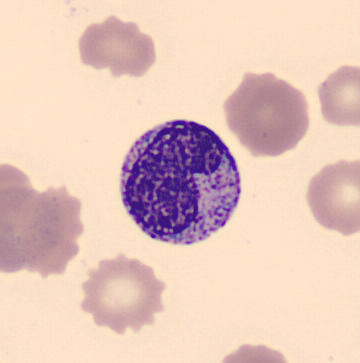 Specimen: peripheral blood smear.
Cell type: metamyelocyte.